May-Grünwald-Giemsa/Pappenheim stain. Bone marrow smear. Image size 250×250:
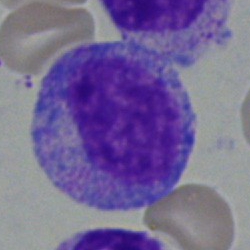Myelocyte.